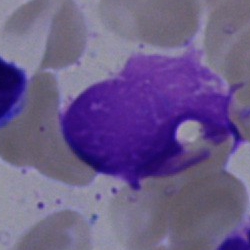
The cell shown is an artifact.